Bone marrow aspirate smear
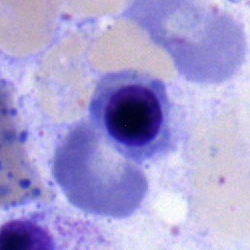This is a normoblast.